Bone marrow smear
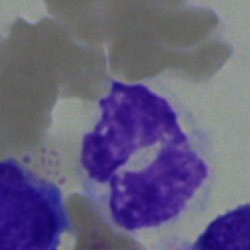

Showing a segmented neutrophil.